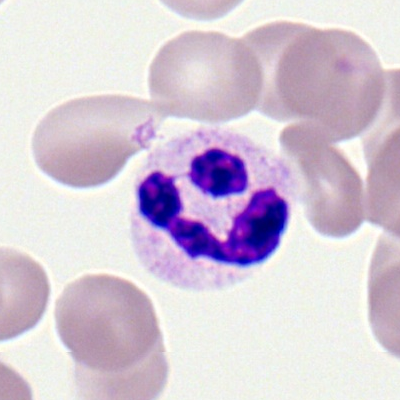Q: Identify the cell.
A: A segmented neutrophil.